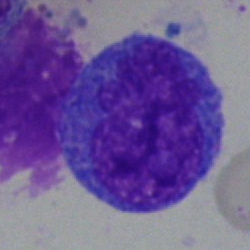

Q: What type of cell is this?
A: A blast.